Bone marrow aspirate smear — 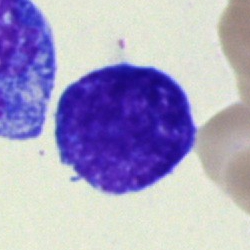
Q: What type of cell is this?
A: It is a lymphocyte.